Bone marrow smear; brightfield, 40× oil-immersion objective; Pappenheim-stained
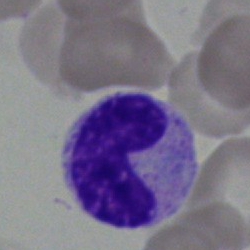 The cell type is stab cell.